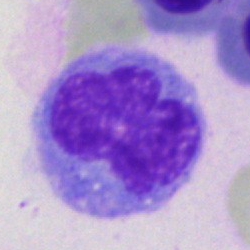Morphological class — monocyte.